Bone marrow aspirate smear
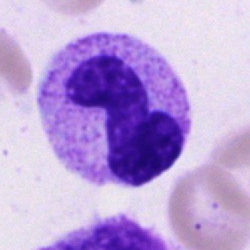
Impression — band neutrophil.